Bone marrow smear; Pappenheim-stained:
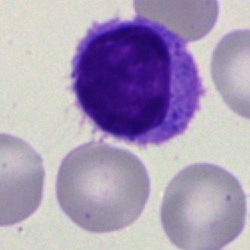
The cell shown is a lymphocyte.